Bone marrow smear: 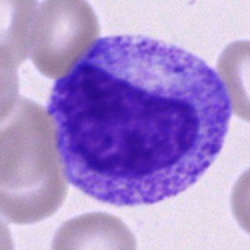
Morphology consistent with a promyelocyte.